Bone marrow aspirate smear
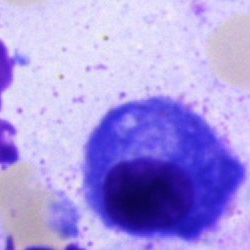

This is a plasmacyte.